Bone marrow aspirate smear.
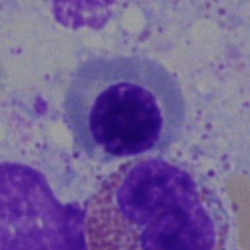 Q: Which cell type is shown here?
A: Erythroblast.